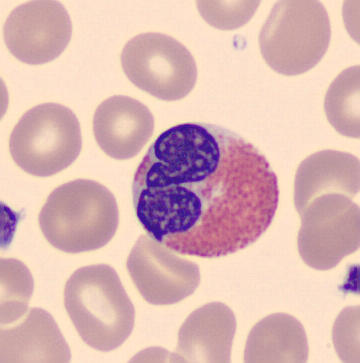
Image: Peripheral blood film. Identified as an eosinophilic granulocyte.